Bone marrow aspirate smear · 250×250 px.
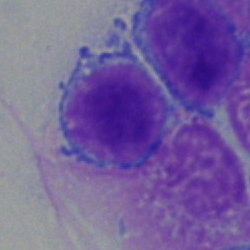
Cell type: lymphocyte.